250 by 250 pixels; 40× objective, oil immersion; bone marrow smear.
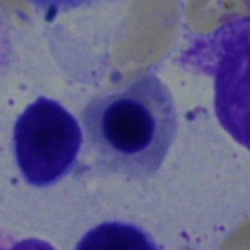Q: What is shown here?
A: This is an erythroblast.